250×250 px. Bone marrow smear.
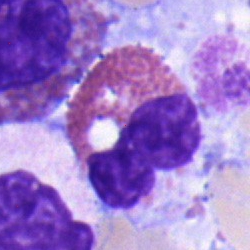

Impression — eosinophil.